Bone marrow smear.
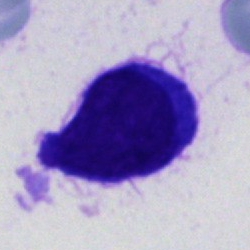
Morphology consistent with an unidentifiable cell.